Bone marrow smear · May-Grünwald-Giemsa/Pappenheim stain:
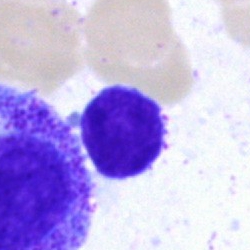

Specimen: bone marrow smear.
Cell type: lymphocyte.